Brightfield, 40× oil-immersion objective · 250×250 · bone marrow smear — 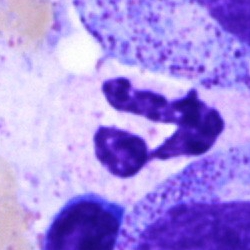Q: What is the morphological classification of this cell?
A: A polymorphonuclear neutrophil.